Bone marrow smear:
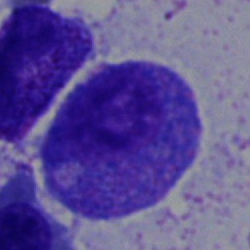Cell at the center identified as a progranulocyte.